Bone marrow aspirate smear:
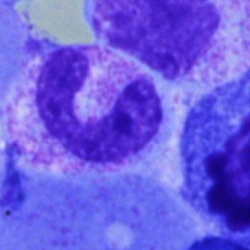The cell type is polymorphonuclear neutrophil.